Bone marrow smear; May-Grünwald-Giemsa stain:
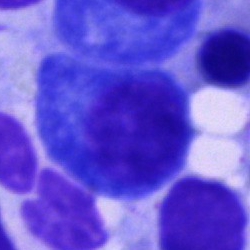This is a plasma cell.